Bone marrow smear. 40× objective, oil immersion.
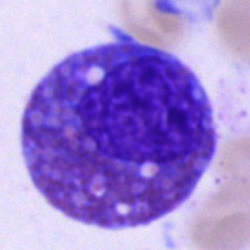{"cell_type": "eosinophil", "lineage": "myeloid"}